Bone marrow smear:
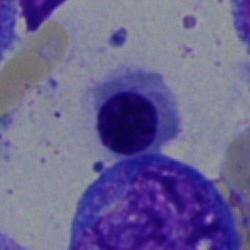The morphological class is normoblast.